Cropped around one cell; bone marrow aspirate smear — 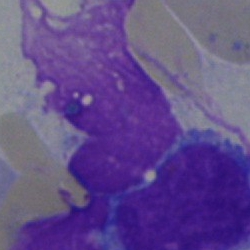

This is an artifact.